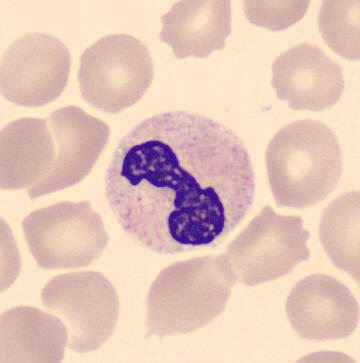
{"cell_type": "band-form neutrophil"}